Bone marrow smear.
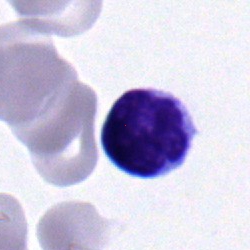Specimen: bone marrow smear.
Cell: lymphocyte.
Lineage: lymphoid.